Bone marrow aspirate smear.
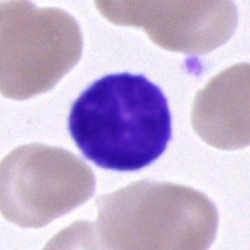
This is a lymphocyte.